Field centered on one cell. Image size 360×363. Peripheral blood smear:
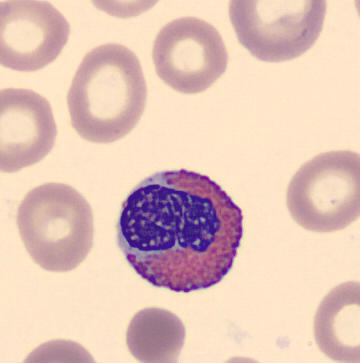

Morphology consistent with an eosinophil.